Cropped around one cell; May-Grünwald-Giemsa stain; bone marrow aspirate smear
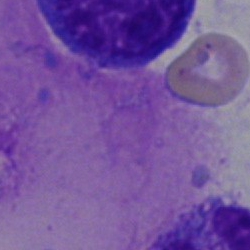Morphology — artefact.